Bone marrow aspirate smear; MGG-stained:
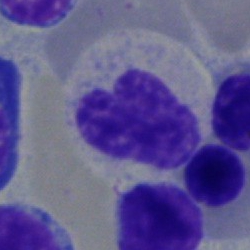Cell type: band neutrophil.